Brightfield microscopy, 40× oil immersion · bone marrow smear:
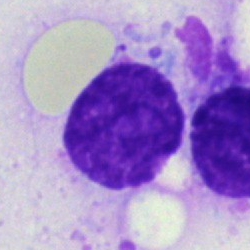The classification is artifact.